Bone marrow aspirate smear.
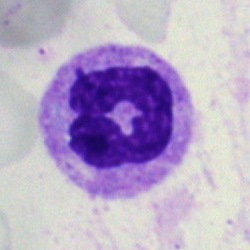The cell shown is a neutrophil (segmented).